Bone marrow aspirate smear — 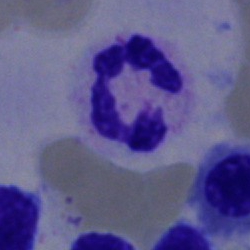
Q: What cell is this?
A: It is a segmented neutrophil.